Bone marrow aspirate smear:
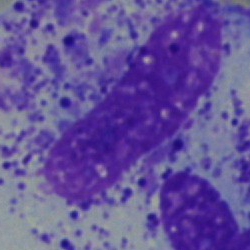 Specimen: bone marrow smear.
Morphological class: cell not matching the other categories.